Bone marrow aspirate smear:
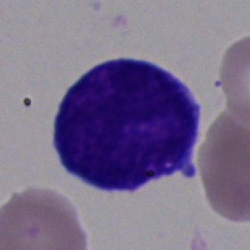 Specimen: bone marrow smear.
Cell type: blast cell.